Field centered on one cell; bone marrow smear
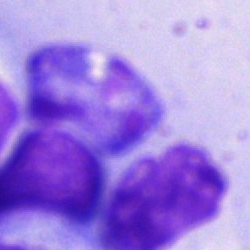The cell type is artifact.